Brightfield microscopy, 40× oil immersion. Bone marrow aspirate smear. 250×250.
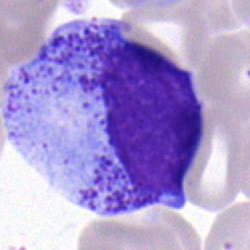

Q: Identify the cell.
A: It is a myelocyte.